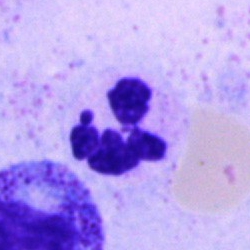

Bone marrow smear showing a polymorphonuclear neutrophil.